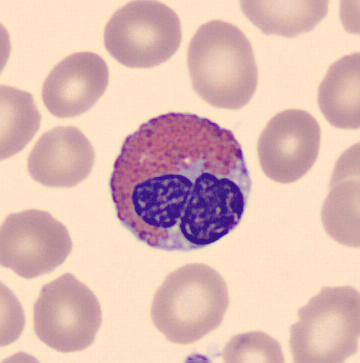

May-Grünwald-Giemsa-stained · field centered on one cell · peripheral blood film.

Q: Identify the cell.
A: Eosinophil.